Peripheral blood smear: 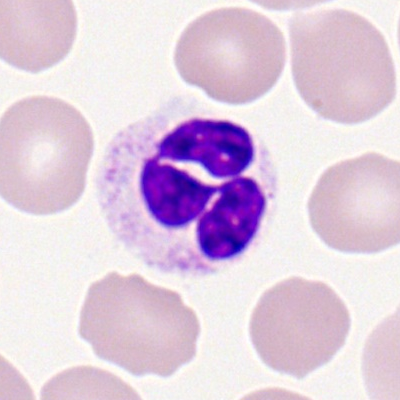 Morphology consistent with a neutrophil (segmented).